Bone marrow smear. Cell of interest centered in the field. Pappenheim-stained: 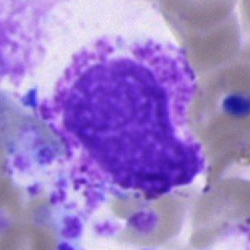
Cell at the center identified as an artefact.